Bone marrow aspirate smear.
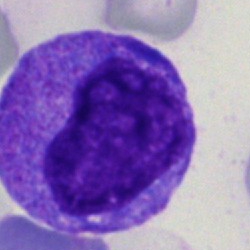This is a myelocyte.